Bone marrow aspirate smear.
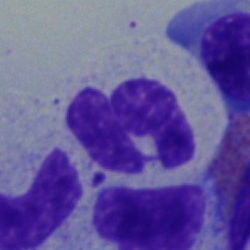
Morphology consistent with a polymorphonuclear neutrophil.